Bone marrow aspirate smear. 40× objective, oil immersion.
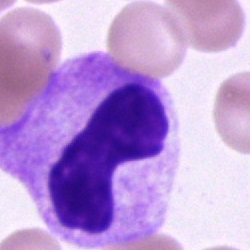
Neutrophil (band).